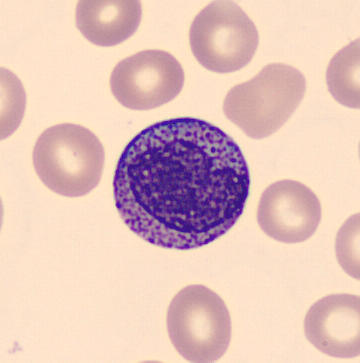

Peripheral blood smear showing a metamyelocyte.